May-Grünwald-Giemsa/Pappenheim stain; bone marrow aspirate smear; 40× objective, oil immersion:
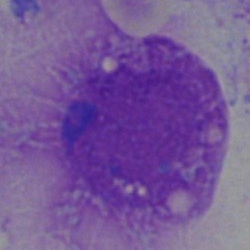
Showing an artifact.